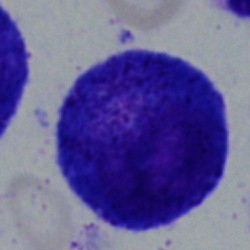 Showing a promyelocyte.